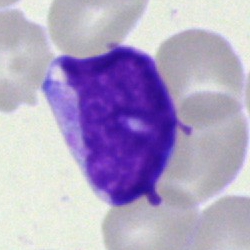
Morphology — blast.